Bone marrow smear.
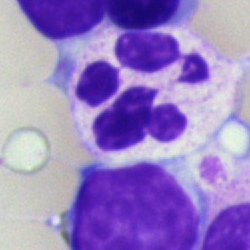
Cell at the center identified as a polymorphonuclear neutrophil.